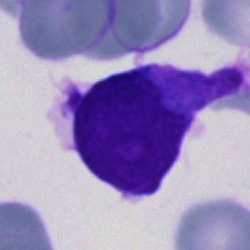
Bone marrow smear showing a blast.